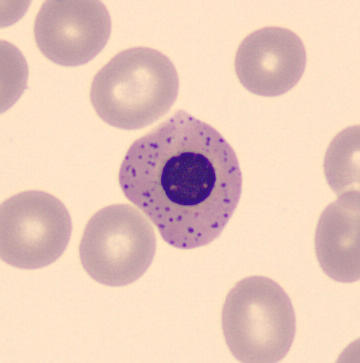

Acquisition: Peripheral blood film.

Cell type — erythroblast.